Single-cell crop. Bone marrow smear. 250 by 250 pixels
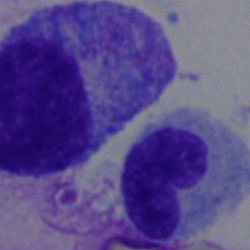Q: What is the morphological classification of this cell?
A: Neutrophil (band).